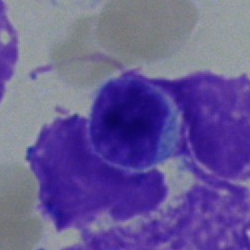 Lymphocyte.